Cropped around one cell. Bone marrow aspirate smear
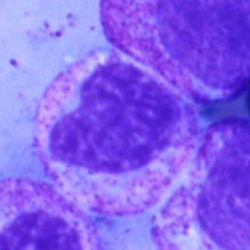 Specimen: bone marrow smear.
Morphological class: metamyelocyte.
Lineage: myeloid.